Bone marrow aspirate smear:
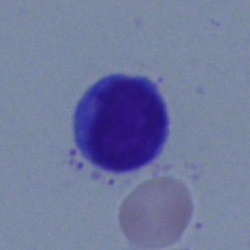 This is a lymphocyte.